Cell of interest centered in the field. Bone marrow smear
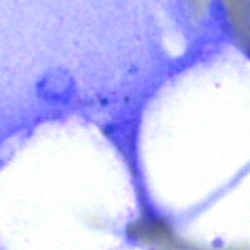The cell shown is an artefact.